Bone marrow smear.
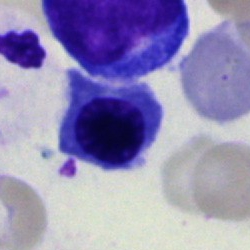Cell: erythroblast.